Bone marrow smear:
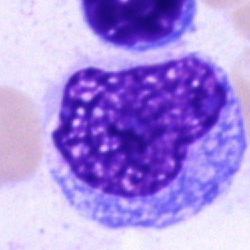Blast.